Brightfield, 100× oil-immersion objective; peripheral blood smear.
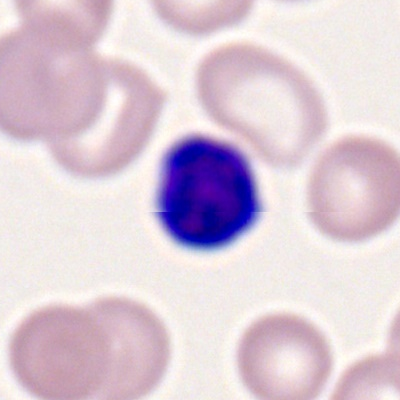 This is a lymphocyte.